MGG-stained; bone marrow aspirate smear.
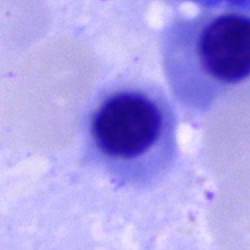Classification: normoblast.